Bone marrow smear.
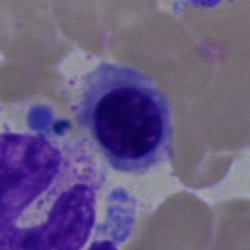

Erythroblast.